Peripheral blood smear: 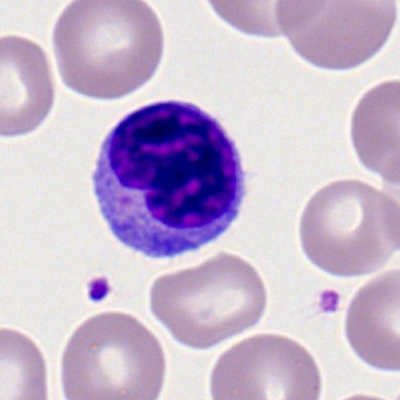 {"cell_type": "typical lymphocyte"}